May-Grünwald-Giemsa/Pappenheim stain; brightfield, 40× oil-immersion objective; bone marrow aspirate smear:
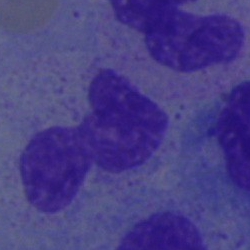 A stab cell.